Bone marrow aspirate smear.
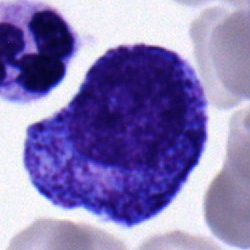

The morphological class is promyelocyte.